Bone marrow aspirate smear:
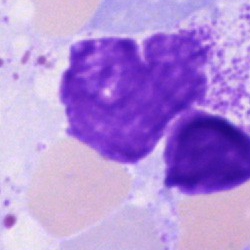 Cell type = artefact.